Bone marrow aspirate smear: 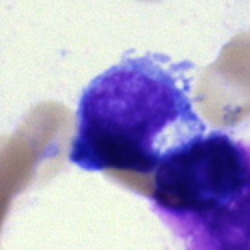

Q: Which cell type is shown here?
A: This is a lymphocyte.